Peripheral blood smear; cell of interest centered in the field.
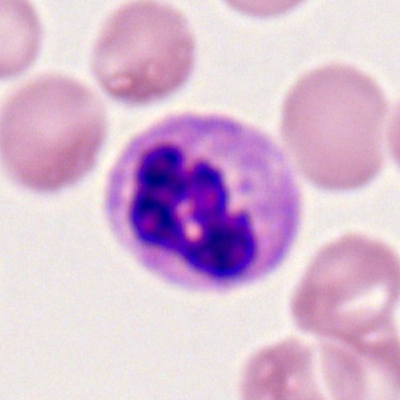

Showing a segmented neutrophil.